Bone marrow aspirate smear.
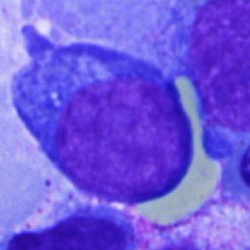

Cell — blast.